40× oil immersion · bone marrow aspirate smear
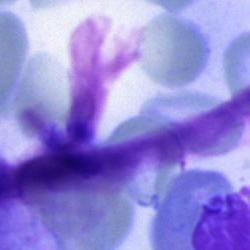 Cell — artifact.